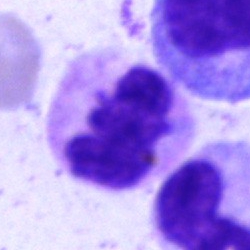

Polymorphonuclear neutrophil.